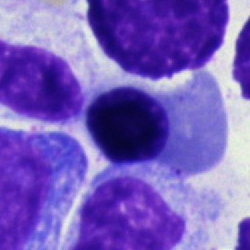

A normoblast.